Peripheral blood film: 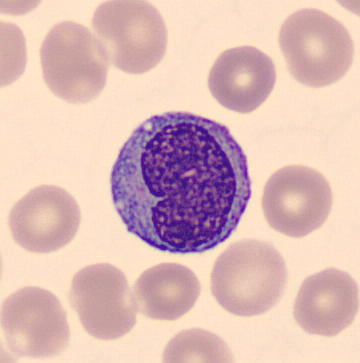 {"cell_type": "monocyte", "lineage": "myeloid"}